250 by 250 pixels. Bone marrow aspirate smear.
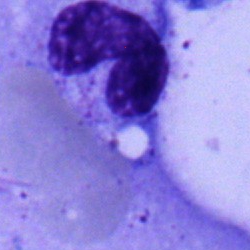

Morphology consistent with a neutrophil (band).